Bone marrow aspirate smear — 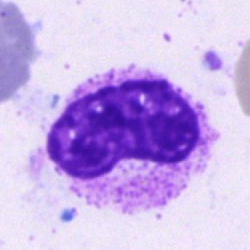
Cell = metamyelocyte.